Bone marrow smear. Brightfield microscopy, 40× oil immersion
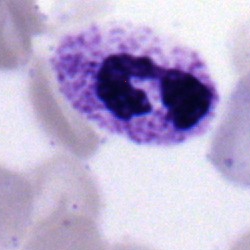
Q: Identify the cell.
A: It is a polymorphonuclear neutrophil.